250 by 250 pixels; bone marrow smear:
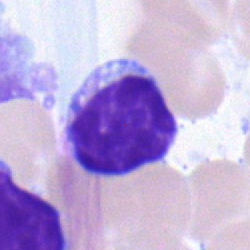 Impression → lymphocyte.